Bone marrow aspirate smear · 250 by 250 pixels.
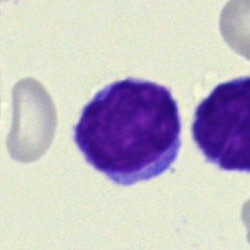
The cell type is lymphocyte.